Cell of interest centered in the field; peripheral blood film
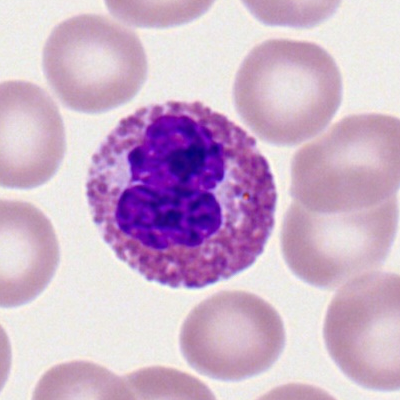 Cell: eosinophilic granulocyte.